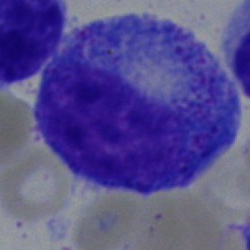
Showing a promyelocyte.